Bone marrow smear: 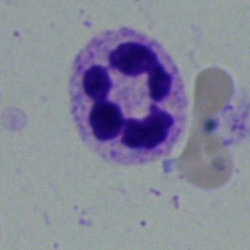 Morphological class — polymorphonuclear neutrophil.